Peripheral blood film:
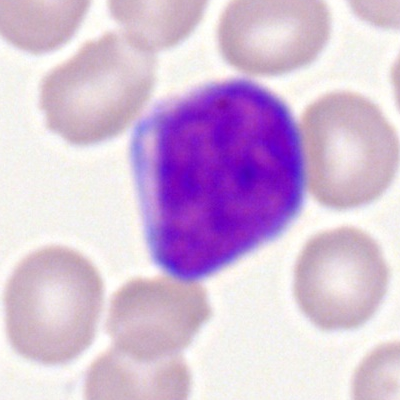 Q: What is shown here?
A: A myeloblast.